Bone marrow aspirate smear. Image size 250×250
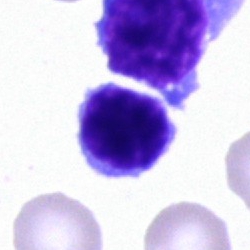

Cell = lymphocyte.